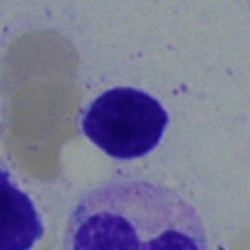 This is a lymphocyte.